Bone marrow aspirate smear
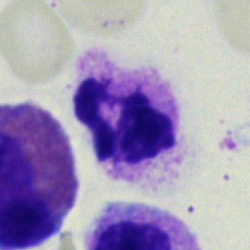Showing a neutrophil (segmented).